Bone marrow aspirate smear
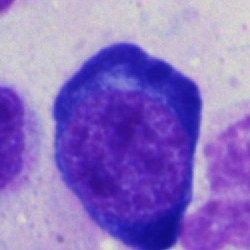
Cell type = proerythroblast.